Bone marrow smear: 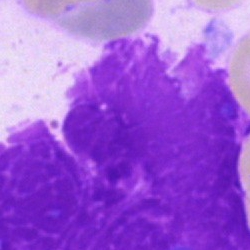Impression → artefact.